Bone marrow aspirate smear · brightfield microscopy, 40× oil immersion · May-Grünwald-Giemsa stain.
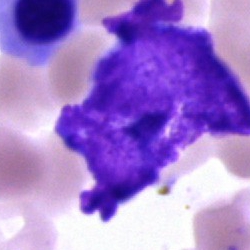 Q: What is shown here?
A: An artifact.